Bone marrow smear; 250×250; 40× oil immersion:
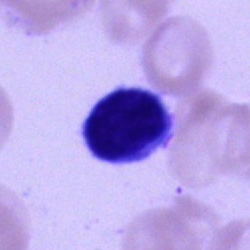Q: What is the morphological classification of this cell?
A: It is a lymphocyte.